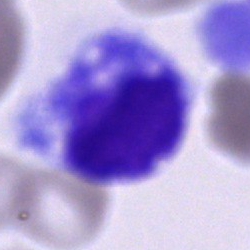

Q: What is the morphological classification of this cell?
A: This is an unidentifiable cell.